Bone marrow smear:
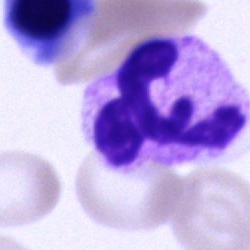

Cell — polymorphonuclear neutrophil.